Bone marrow smear. Single-cell crop: 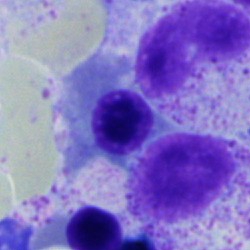
This is a normoblast.